Brightfield, 40× oil-immersion objective · bone marrow aspirate smear: 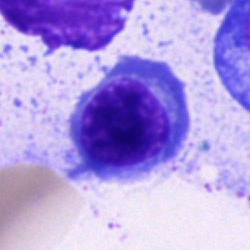

Specimen: bone marrow smear.
Classification: nucleated red cell.